40× oil immersion · bone marrow aspirate smear
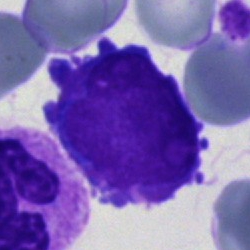

Impression — blast.